40× objective, oil immersion · 250×250 · bone marrow smear: 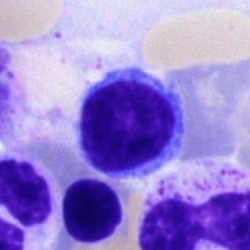Impression → lymphocyte.